Bone marrow aspirate smear · MGG-stained
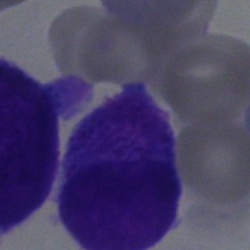

Cell at the center identified as a blast.